Bone marrow aspirate smear
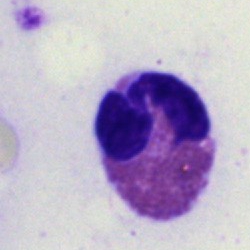

The cell type is eosinophil.